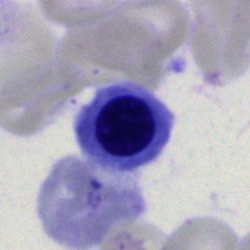Specimen: bone marrow smear.
Morphological class: nucleated red blood cell.